Bone marrow smear.
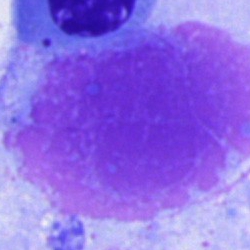Q: What is shown here?
A: An artifact.